Bone marrow smear.
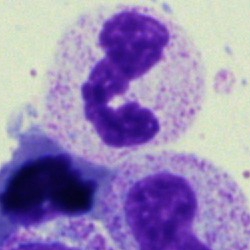The cell shown is a segmented neutrophil.